Field centered on one cell. 250×250. Bone marrow smear.
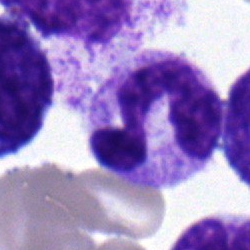

Q: Which cell type is shown here?
A: It is a segmented neutrophil.